Bone marrow smear.
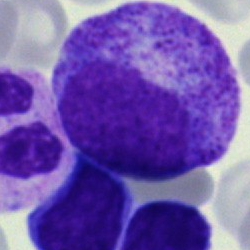Q: What is the morphological classification of this cell?
A: A promyelocyte.